Bone marrow smear — 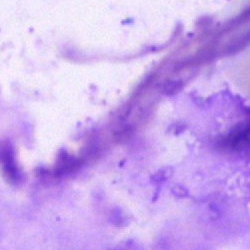Impression — artifact.